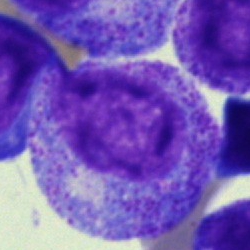
Classification — promyelocyte.